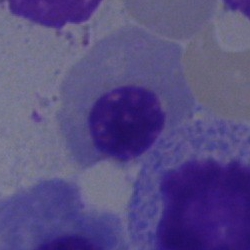 Morphology consistent with a normoblast.